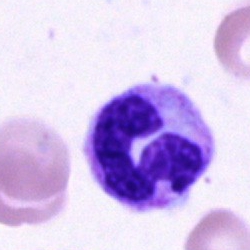

Cell at the center identified as a segmented neutrophil.